Bone marrow aspirate smear · image size 250×250.
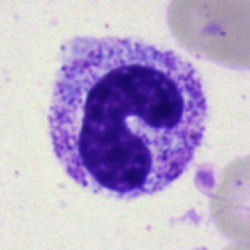Cell type — band-form neutrophil.